Bone marrow smear.
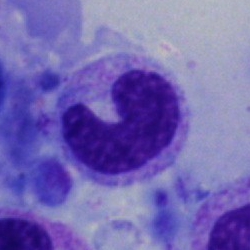 Morphological class — neutrophil (band).